Peripheral blood film. Cell of interest centered in the field. Romanowsky-stained
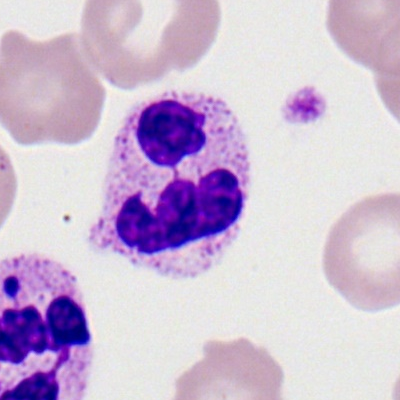

Showing a polymorphonuclear neutrophil.